Cell of interest centered in the field; May-Grünwald-Giemsa stain; bone marrow smear: 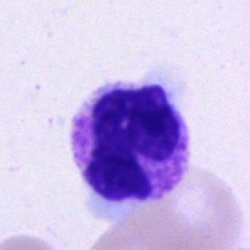 Classification = neutrophil (segmented).